Bone marrow aspirate smear:
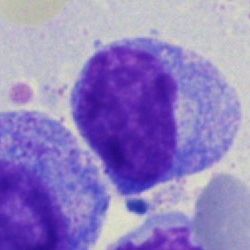 Morphology → promyelocyte.